Bone marrow aspirate smear:
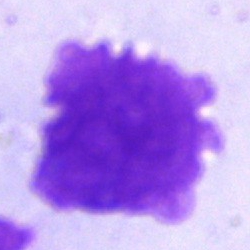Cell type: artifact.